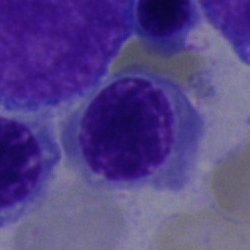 Morphology consistent with an erythroblast.